Bone marrow aspirate smear; cropped around one cell; Pappenheim-stained
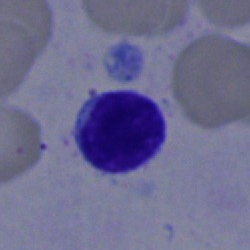 Classification = lymphocyte.